Bone marrow aspirate smear: 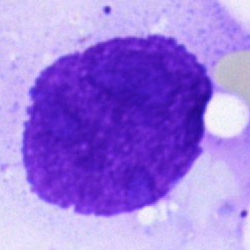
{"cell_type": "artefact"}